Bone marrow smear · 40× oil immersion · cell of interest centered in the field: 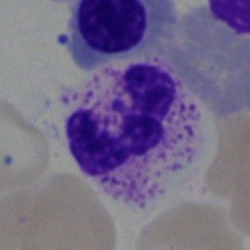Impression — segmented neutrophil.